Bone marrow aspirate smear; single-cell crop:
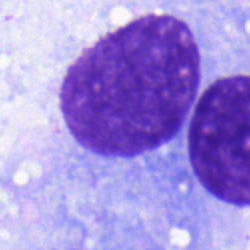The cell shown is a plasmacyte.